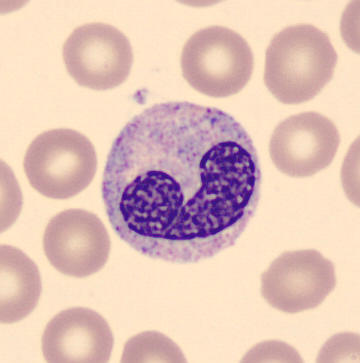Image: CellaVision DM96 digital cell image. Peripheral blood smear.

Q: What type of cell is this?
A: Band-form neutrophil.